Bone marrow smear; 250×250 px.
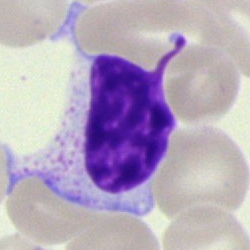 Morphology — lymphocyte.